Cell of interest centered in the field. Bone marrow smear.
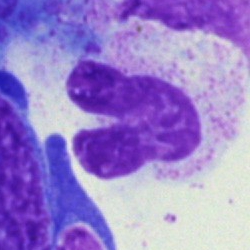
Morphology consistent with a band neutrophil.